Bone marrow aspirate smear · brightfield microscopy, 40× oil immersion — 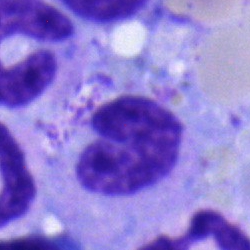
Cell type: stab cell.